Peripheral blood smear:
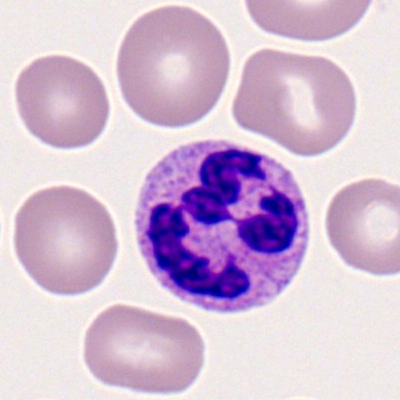
A segmented neutrophil.